Bone marrow aspirate smear — 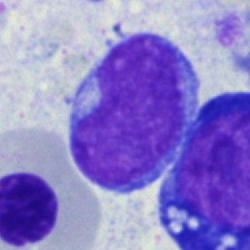 This is a blast.